Bone marrow smear — 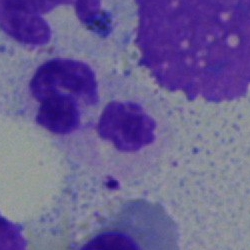
Q: What type of cell is this?
A: Polymorphonuclear neutrophil.